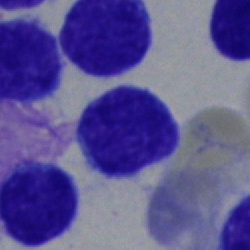 A lymphocyte.